250 by 250 pixels; bone marrow aspirate smear; single-cell crop.
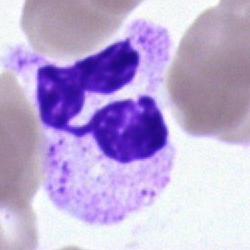
Morphological class: neutrophil (segmented).